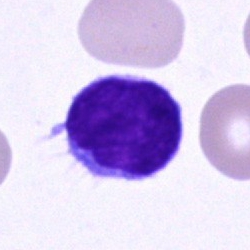

This is a lymphocyte.